Bone marrow smear · May-Grünwald-Giemsa stain — 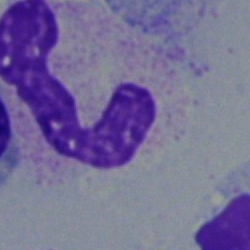 The cell shown is a band neutrophil.